Bone marrow aspirate smear:
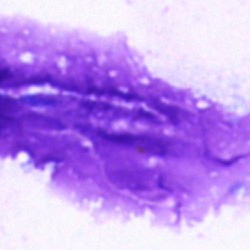
The cell type is artefact.